Bone marrow aspirate smear; single-cell crop.
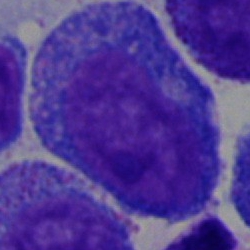
The cell shown is a promyelocyte.